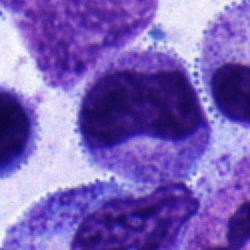
Specimen: bone marrow smear.
Morphological class: metamyelocyte.